Bone marrow aspirate smear:
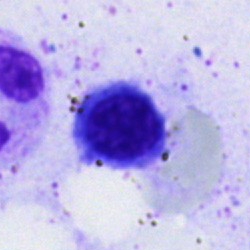
Morphology consistent with a nucleated red cell.